Bone marrow smear
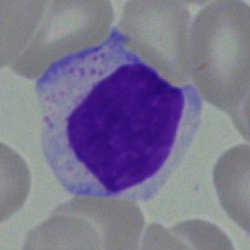 Cell type: lymphocyte.